Bone marrow smear.
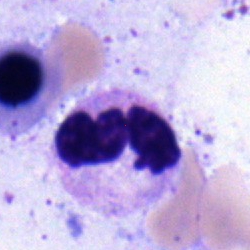Cell type: neutrophil (segmented).